Bone marrow smear — 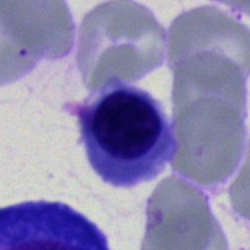 Impression — normoblast.